Peripheral blood smear: 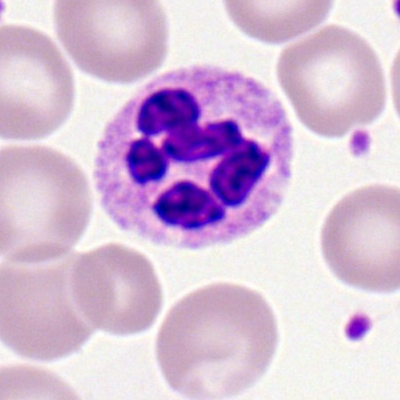
A segmented neutrophil.